250×250. Bone marrow smear.
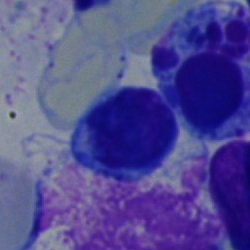

Cell at the center identified as a lymphocyte.